Bone marrow aspirate smear
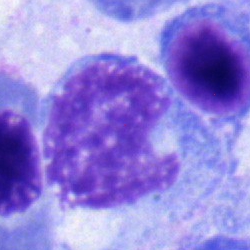
Q: What is shown here?
A: Monocyte.